Bone marrow smear: 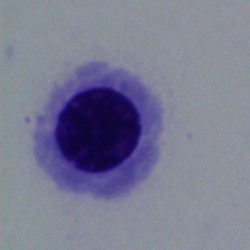

Cell type — nucleated red cell.